Cell of interest centered in the field; 100× oil immersion; peripheral blood film
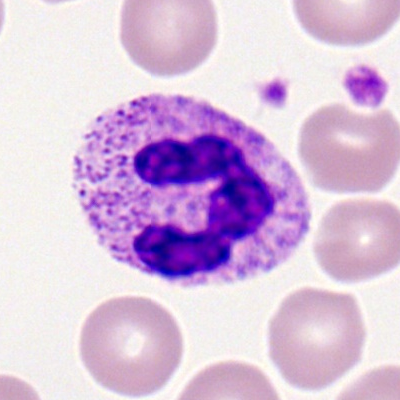
Cell at the center identified as a polymorphonuclear neutrophil.